Bone marrow aspirate smear:
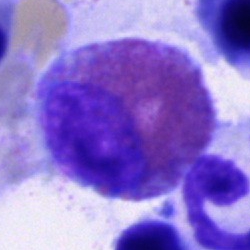

Morphological class — eosinophil.